Bone marrow aspirate smear.
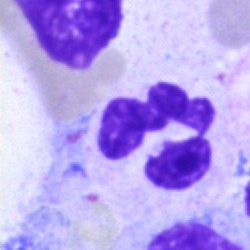

The morphological class is neutrophil (segmented).